Field centered on one cell; bone marrow smear.
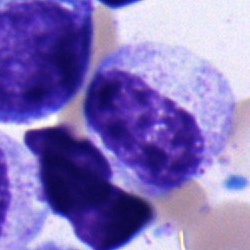{"cell_type": "metamyelocyte"}